Bone marrow smear:
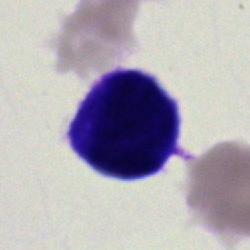

Impression — artefact.